Peripheral blood film.
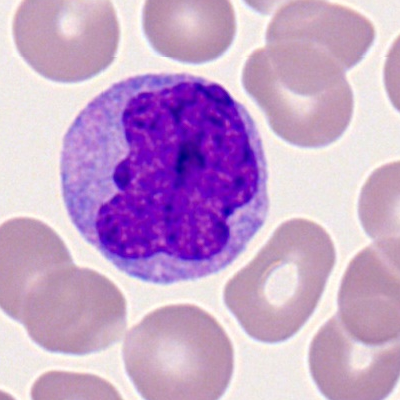 Impression — monocyte.